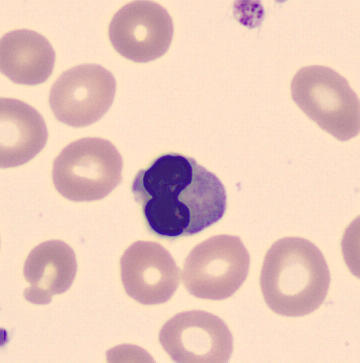 Image: Peripheral blood smear. Cell = nucleated red cell.